Bone marrow aspirate smear:
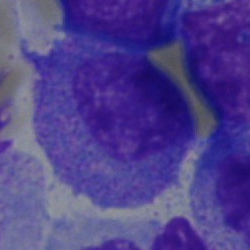 Specimen: bone marrow aspirate smear.
Classification: myelocyte.
Lineage: myeloid.